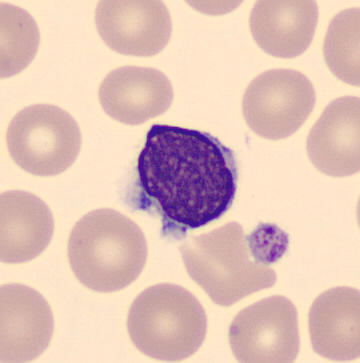
Impression → lymphocyte. Image: Peripheral blood smear.